Bone marrow smear:
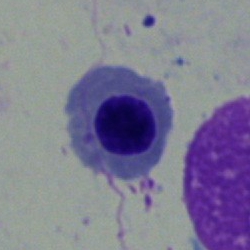

Specimen: bone marrow smear.
Classification: normoblast.
Lineage: erythroid.